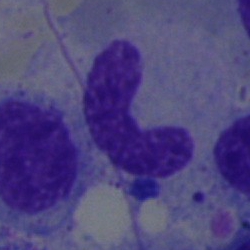
A stab cell on a bone marrow smear.